Cropped around one cell; peripheral blood smear: 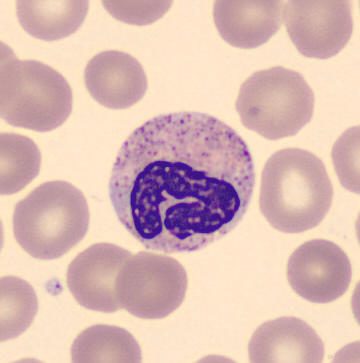
Identified as a band neutrophil.